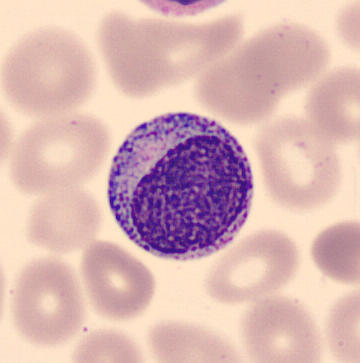Q: What is this?
A: This is a promyelocyte.